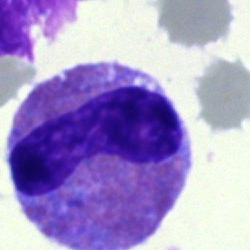Morphology → eosinophilic granulocyte.